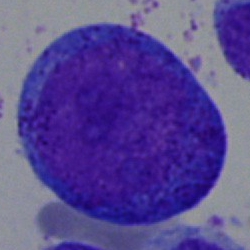Specimen: bone marrow smear.
Cell type: promyelocyte.
Lineage: myeloid.